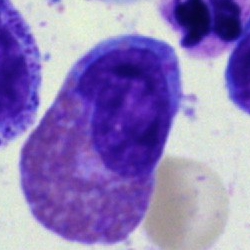 Eosinophil.